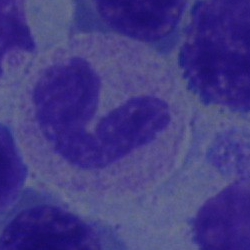

A band-form neutrophil on a bone marrow smear.